Bone marrow aspirate smear: 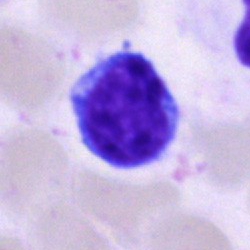
Cell type = lymphocyte.